Peripheral blood smear: 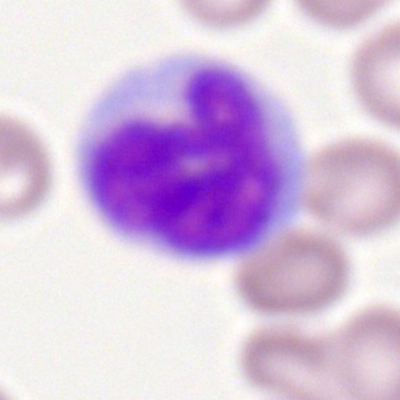 Cell = monocyte.